Bone marrow aspirate smear
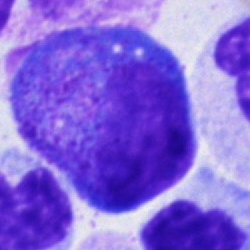Specimen: bone marrow smear.
Classification: promyelocyte.
Lineage: myeloid.